Bone marrow smear. 250×250 px: 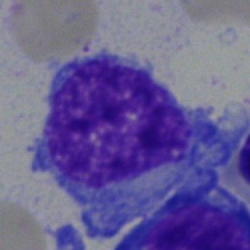Morphology → blast.